Bone marrow smear; 40× objective, oil immersion; 250×250:
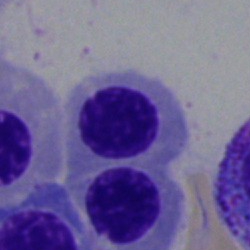The classification is nucleated red cell.